Bone marrow aspirate smear. Image size 250×250 — 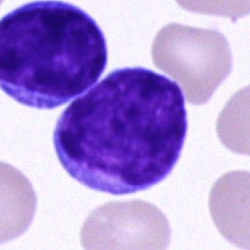
This is a lymphocyte.